250×250. Bone marrow smear: 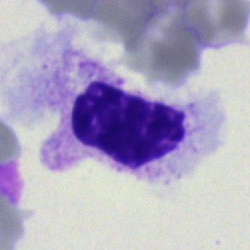Classification: artefact.